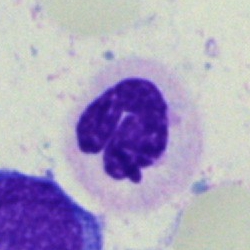Morphology → polymorphonuclear neutrophil.